Bone marrow smear · 40× objective, oil immersion · cell of interest centered in the field.
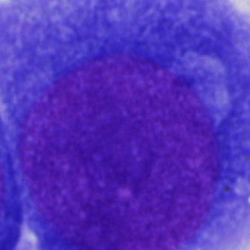{"cell_type": "proerythroblast", "lineage": "erythroid"}